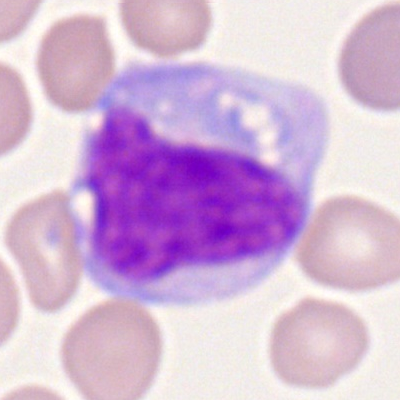 Cell: monocyte.